Brightfield microscopy, 40× oil immersion. 250×250. Bone marrow smear — 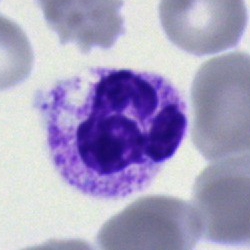Showing a polymorphonuclear neutrophil.